Bone marrow aspirate smear:
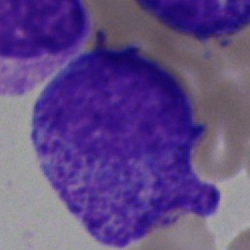

The cell shown is a progranulocyte.